Brightfield microscopy, 40× oil immersion · bone marrow smear — 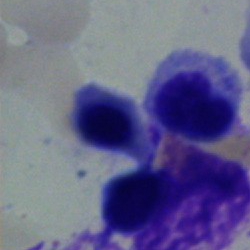

Specimen: bone marrow smear.
Morphological class: erythroblast.
Lineage: erythroid.